Bone marrow smear
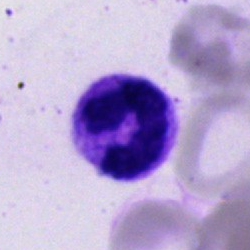 Q: What is the morphological classification of this cell?
A: It is a neutrophil (segmented).